Bone marrow aspirate smear
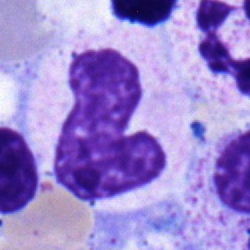
Morphology — band-form neutrophil.